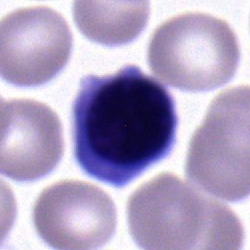

{"cell_type": "nucleated red cell"}